Bone marrow smear.
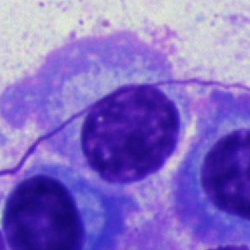

Impression → plasma cell.